Bone marrow aspirate smear.
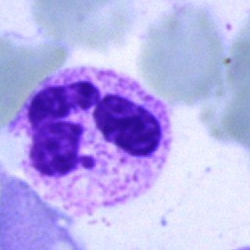Morphology consistent with a segmented neutrophil.